Bone marrow aspirate smear — 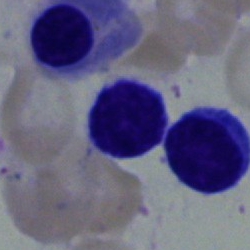

The cell is lymphocyte.